Cropped around one cell; bone marrow aspirate smear; 40× oil immersion:
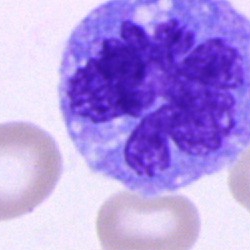

A monocyte.